Pappenheim-stained · bone marrow smear · 40× oil immersion:
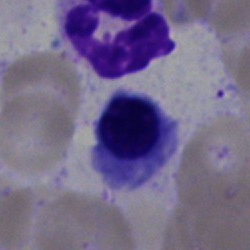
Cell — erythroblast.